Bone marrow smear — 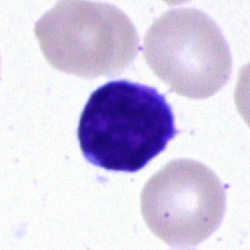The cell is lymphocyte.